Field centered on one cell · bone marrow aspirate smear · May-Grünwald-Giemsa/Pappenheim stain — 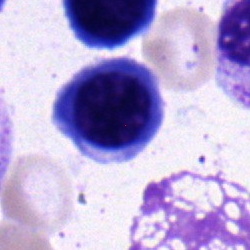 Cell: nucleated red blood cell.